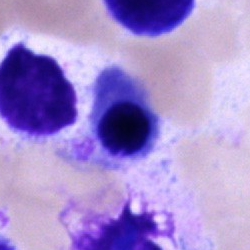 Q: What is the morphological classification of this cell?
A: Unidentifiable cell.